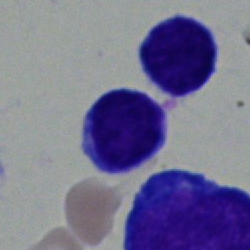A lymphocyte.